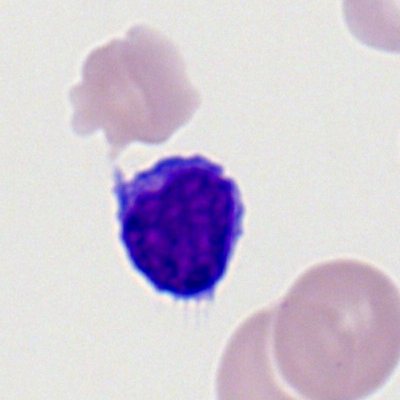 Cell: lymphocyte.